Image size 250×250; bone marrow smear
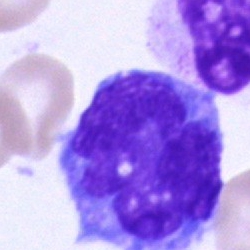
{"cell_type": "monocyte", "lineage": "myeloid"}